Bone marrow aspirate smear — 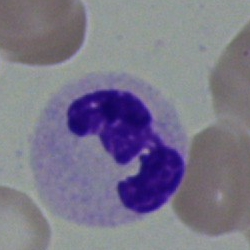 {"cell_type": "neutrophil (segmented)", "lineage": "myeloid"}